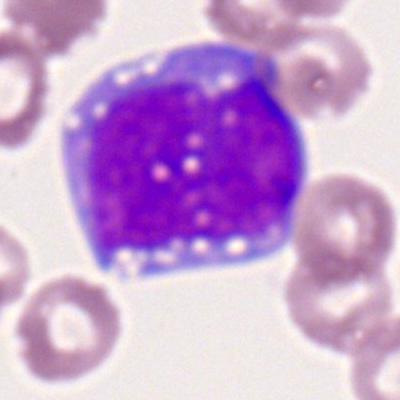 Specimen: peripheral blood smear.
Cell type: myeloid blast.
Lineage: myeloid.